Bone marrow smear: 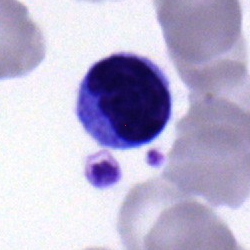
Morphology consistent with a lymphocyte.